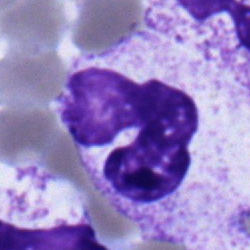

Specimen: bone marrow smear.
Cell type: stab cell.